250×250 px. Bone marrow aspirate smear: 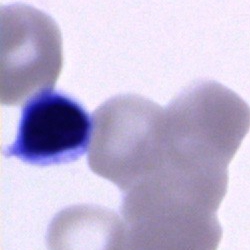

Morphology consistent with an unidentifiable cell.